Bone marrow smear
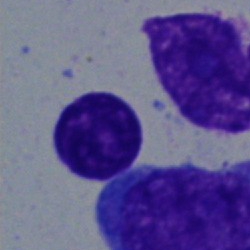

Classification — lymphocyte.